MGG-stained · bone marrow aspirate smear: 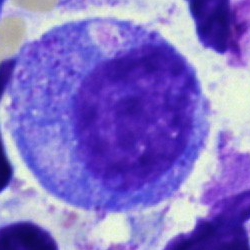

Morphology → promyelocyte.